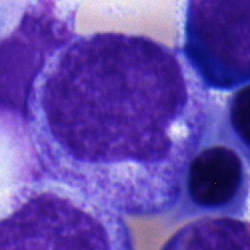

Q: Identify the cell.
A: This is a myelocyte.